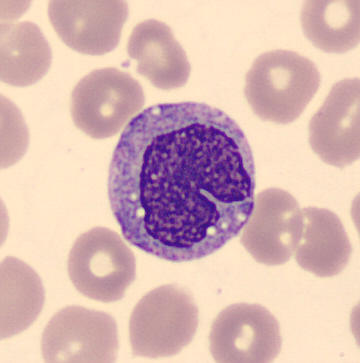

Q: What is the morphological classification of this cell?
A: A monocyte.
CellaVision DM96 digital cell image. Peripheral blood film.